Peripheral blood film.
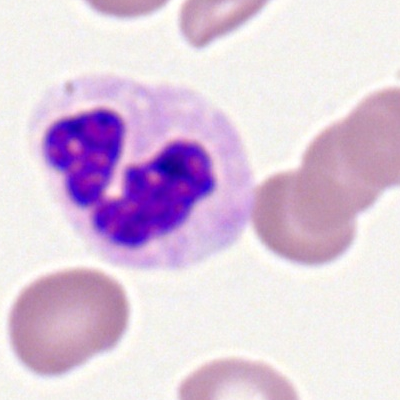The classification is segmented neutrophil.